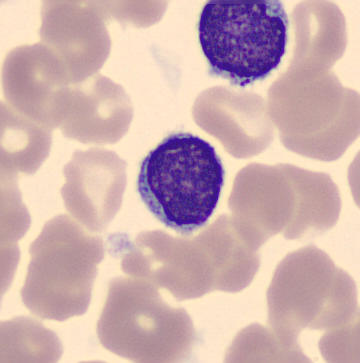 360×363 px. May Grünwald-Giemsa stain. Peripheral blood film.

This is a lymphocyte.